Bone marrow smear.
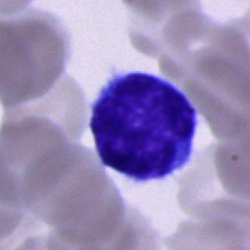
Morphological class — lymphocyte.